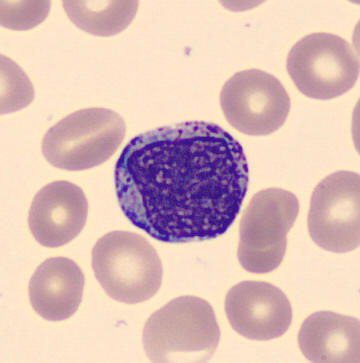
Identified as a progranulocyte.
Peripheral blood smear.